MGG-stained; bone marrow smear — 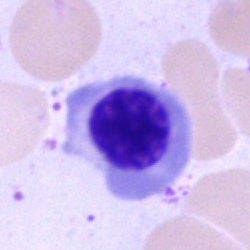 This is an erythroblast.